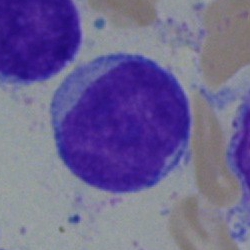Single-cell crop from a bone marrow smear: blast cell.